Bone marrow aspirate smear.
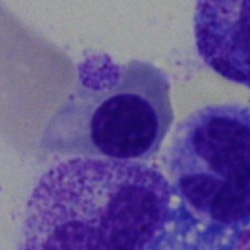
Q: What cell is this?
A: Nucleated red cell.